Bone marrow smear — 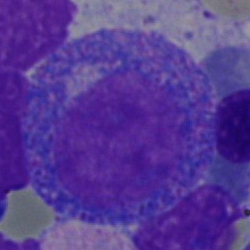

{"cell_type": "promyelocyte", "lineage": "myeloid"}